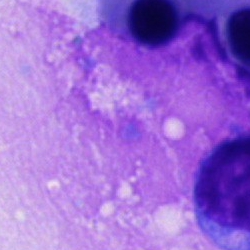
The morphological class is artifact.